Bone marrow aspirate smear:
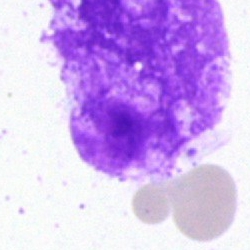Q: What is shown here?
A: Artifact.